May-Grünwald-Giemsa stain. Bone marrow aspirate smear:
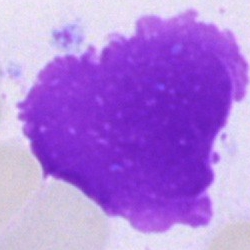Morphological class — artifact.